Bone marrow aspirate smear.
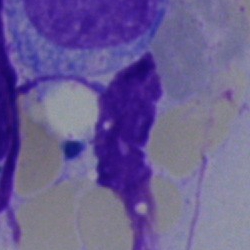Morphology consistent with an artefact.